Bone marrow aspirate smear: 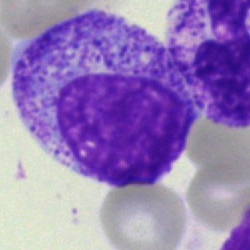{"cell_type": "myelocyte", "lineage": "myeloid"}